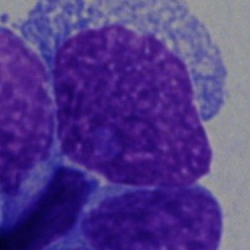Morphology — artifact.